Bone marrow aspirate smear
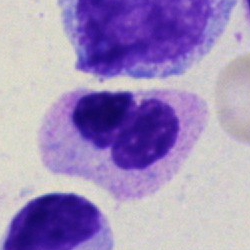
Morphology consistent with a polymorphonuclear neutrophil.